Bone marrow smear — 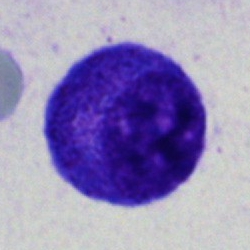 {"cell_type": "progranulocyte"}